Bone marrow aspirate smear
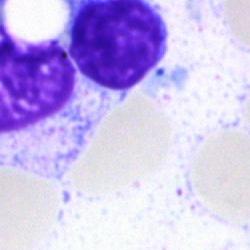This is an artifact.